Bone marrow aspirate smear — 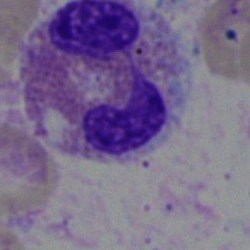Morphological class = eosinophilic granulocyte.